250 by 250 pixels; bone marrow smear; brightfield, 40× oil-immersion objective:
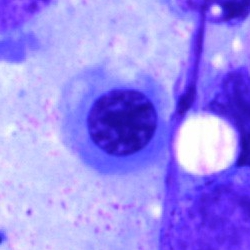
Morphology consistent with a nucleated red cell.